Peripheral blood film:
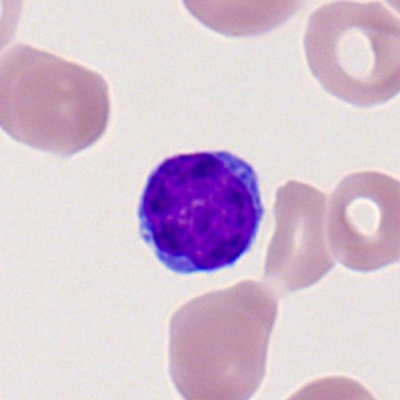

Morphology → lymphocyte.